Single-cell crop. Bone marrow aspirate smear.
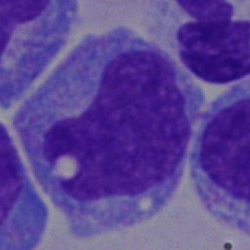Cell at the center identified as a blast.